Bone marrow smear: 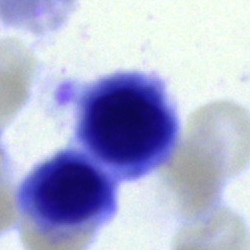 Showing a nucleated red cell.